Cell of interest centered in the field; bone marrow aspirate smear — 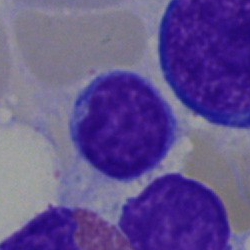 Morphology consistent with a lymphocyte.